Bone marrow aspirate smear — 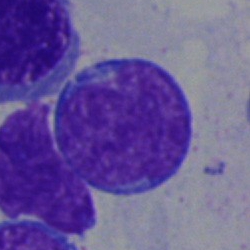 The cell type is lymphocyte.